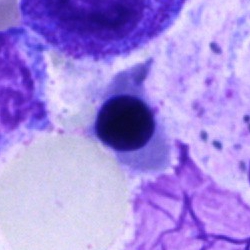Cell type — erythroblast.